Bone marrow aspirate smear — 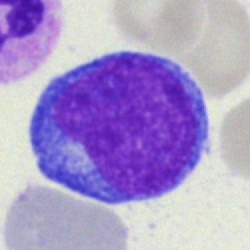 Showing a blast.